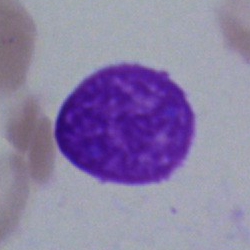 {"cell_type": "artefact"}